Bone marrow aspirate smear. Cell of interest centered in the field. 250×250 px: 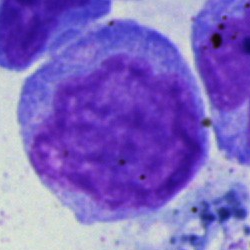
Q: Identify the cell.
A: This is a lymphocyte.